Cropped around one cell; bone marrow smear:
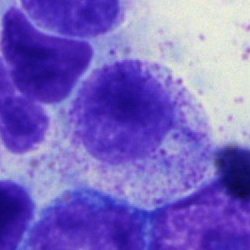 Q: Which cell type is shown here?
A: A myelocyte.